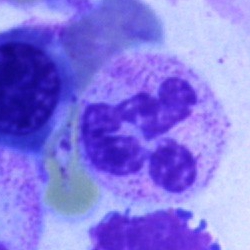 A polymorphonuclear neutrophil on a bone marrow smear.